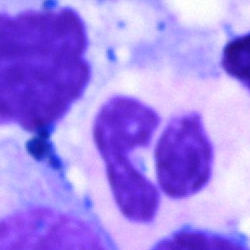Morphological class — segmented neutrophil.